Single-cell crop. Bone marrow smear.
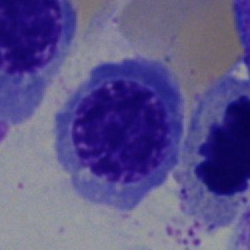
Q: What is the morphological classification of this cell?
A: It is a normoblast.